Bone marrow smear: 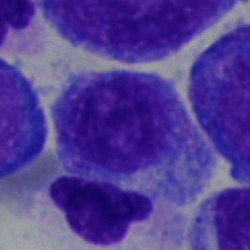

Q: Which cell type is shown here?
A: Nucleated red cell.